Bone marrow smear. Pappenheim-stained.
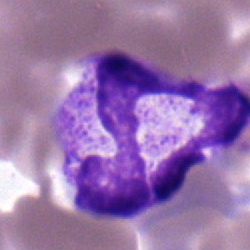

Cell — polymorphonuclear neutrophil.